Bone marrow aspirate smear · brightfield, 40× oil-immersion objective · single-cell crop.
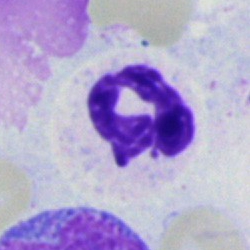 This is a neutrophil (segmented).